Peripheral blood film · 400×400 · 100× objective, oil immersion:
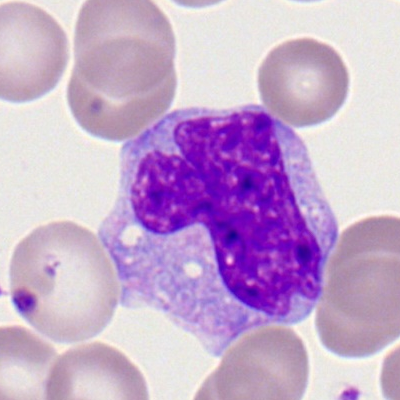

Specimen: peripheral blood smear.
Classification: monocyte.
Lineage: myeloid.